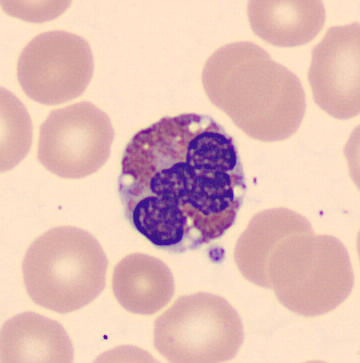Morphology — eosinophilic granulocyte. Preparation: Peripheral blood smear.